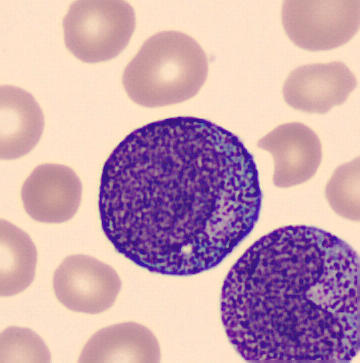Q: What is shown here?
A: This is a progranulocyte.